May-Grünwald-Giemsa/Pappenheim stain; bone marrow smear; 40× oil immersion: 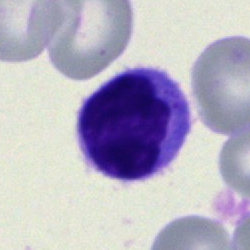 Morphology consistent with a lymphocyte.